Bone marrow aspirate smear — 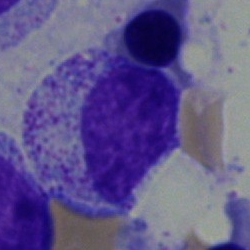This is a myelocyte.